Peripheral blood film:
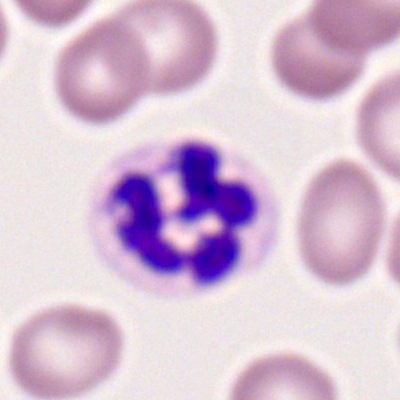
Showing a neutrophil (segmented).